Pappenheim-stained. Bone marrow aspirate smear: 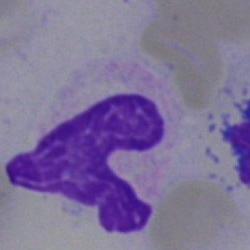Morphology → artefact.